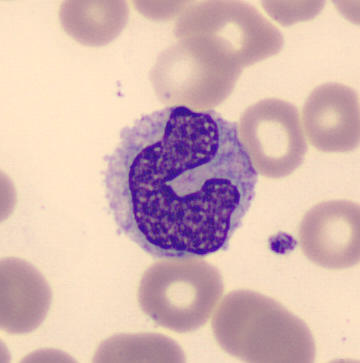

Preparation: May-Grünwald-Giemsa-stained. Peripheral blood film. CellaVision DM96 digital cell image.
The cell is monocyte.